Bone marrow smear: 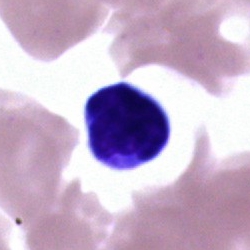

Q: What is the morphological classification of this cell?
A: It is a lymphocyte.